Bone marrow smear
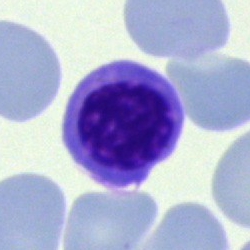
A normoblast.